Bone marrow aspirate smear:
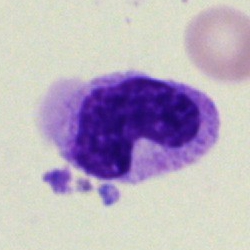

Specimen: bone marrow aspirate smear.
Morphological class: neutrophil (band).
Lineage: myeloid.